Bone marrow aspirate smear.
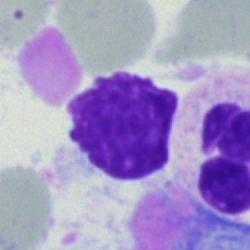

Q: What is shown here?
A: It is an artefact.